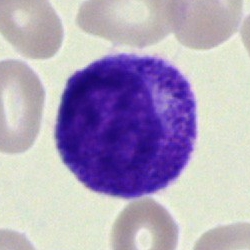 Morphological class: myelocyte.